MGG-stained; 360×363 px; peripheral blood film
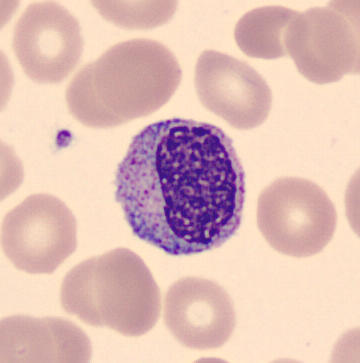
Identified as a myelocyte.